Pappenheim-stained. Cell of interest centered in the field. Bone marrow aspirate smear — 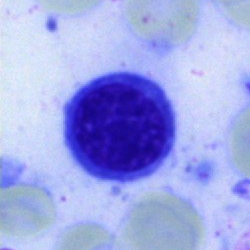Cell type = nucleated red blood cell.